Bone marrow aspirate smear:
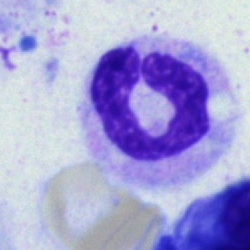A segmented neutrophil.